Bone marrow aspirate smear · 40× objective, oil immersion:
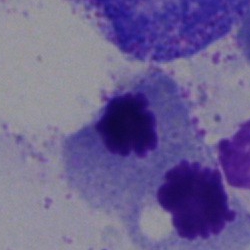
Specimen: bone marrow aspirate smear.
Morphological class: nucleated red blood cell.